Bone marrow aspirate smear: 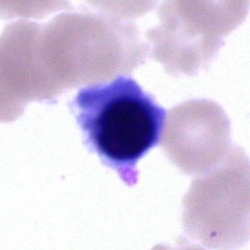 Cell type — nucleated red blood cell.